Bone marrow smear.
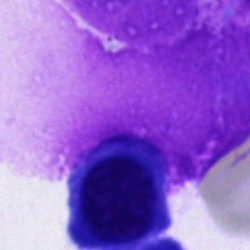 Specimen: bone marrow smear.
Cell: artifact.